Bone marrow smear; cropped around one cell.
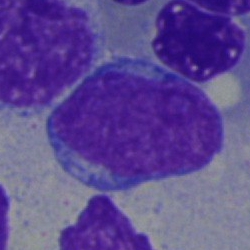Morphology — lymphocyte.